Bone marrow aspirate smear.
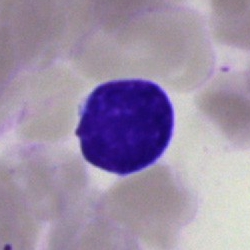

Q: What type of cell is this?
A: A lymphocyte.